Bone marrow smear; 40× oil immersion
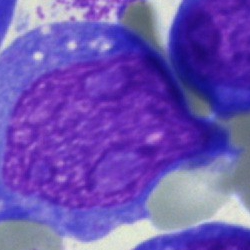Cell at the center identified as a blast.